Bone marrow aspirate smear: 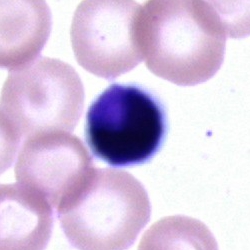 Specimen: bone marrow aspirate smear.
Classification: unidentifiable cell.